Cropped around one cell; bone marrow aspirate smear: 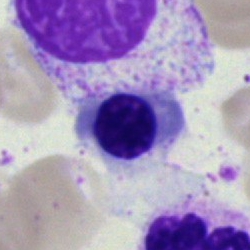 Q: What cell is this?
A: It is a nucleated red blood cell.